Bone marrow aspirate smear; MGG-stained.
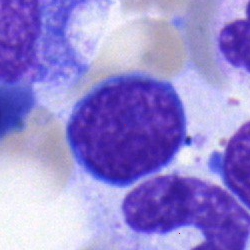

Q: What cell is this?
A: Lymphocyte.